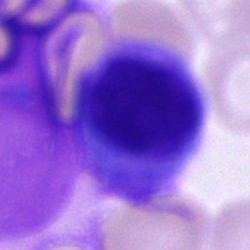Specimen: bone marrow aspirate smear.
Morphological class: unidentifiable cell.